Bone marrow smear
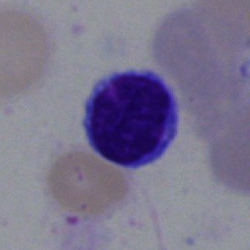

Morphological class = lymphocyte.